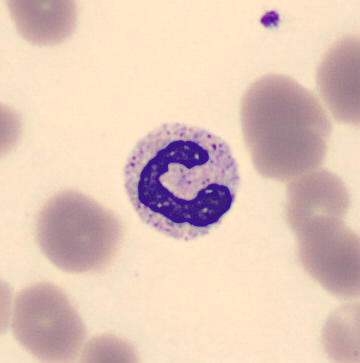

Neutrophil (band).